Bone marrow aspirate smear. 250×250. May-Grünwald-Giemsa stain.
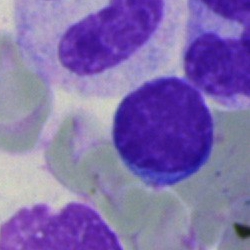 This is a lymphocyte.